Bone marrow aspirate smear: 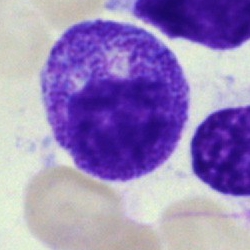Morphology — progranulocyte.